Bone marrow smear:
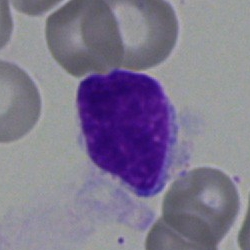 Lymphocyte.